Bone marrow aspirate smear — 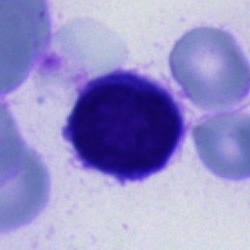 Morphology consistent with an unidentifiable cell.